Bone marrow aspirate smear: 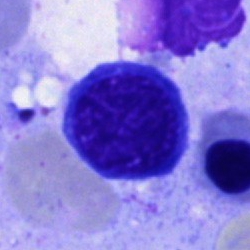Classification — normoblast.